Bone marrow aspirate smear · 40× objective, oil immersion.
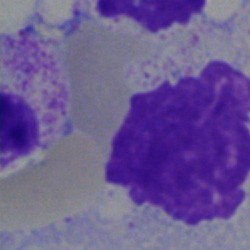Specimen: bone marrow smear.
Cell type: artefact.